Bone marrow aspirate smear — 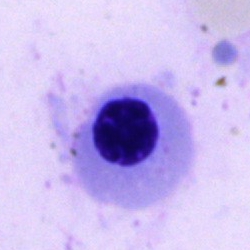
Morphology → normoblast.